Cell of interest centered in the field; bone marrow aspirate smear; May-Grünwald-Giemsa stain.
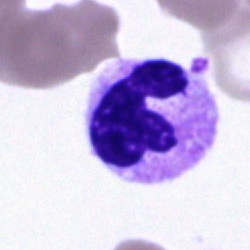

Morphology — segmented neutrophil.